Bone marrow smear — 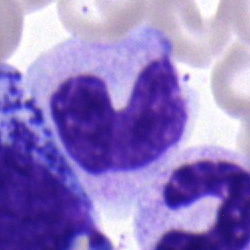 Morphological class — neutrophil (band).